Bone marrow smear:
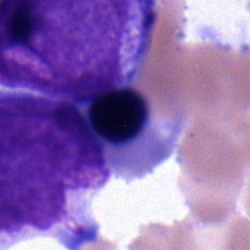

Showing a nucleated red blood cell.